Bone marrow aspirate smear · cell of interest centered in the field · brightfield microscopy, 40× oil immersion — 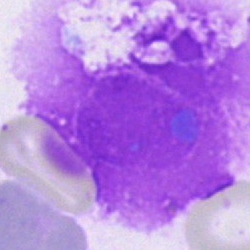

Cell type — artefact.